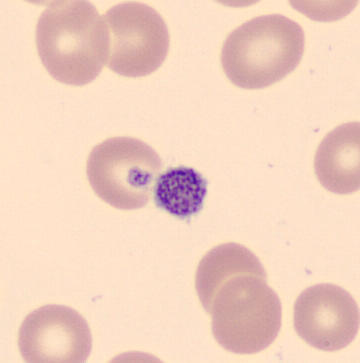 Image: Automated cell imaging (CellaVision DM96). MGG-stained. Peripheral blood film. Platelet.